250 by 250 pixels · May-Grünwald-Giemsa/Pappenheim stain · bone marrow smear:
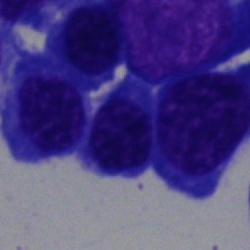 Cell at the center identified as a normoblast.